Bone marrow aspirate smear — 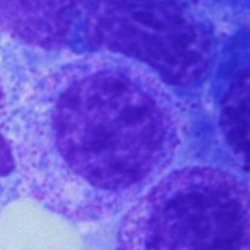
Myelocyte.